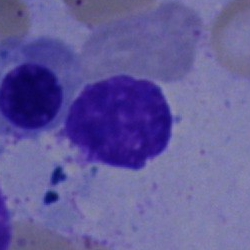 Specimen: bone marrow aspirate smear.
Cell type: stab cell.
Lineage: myeloid.